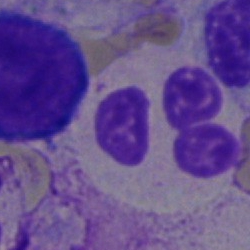This is a segmented neutrophil.